Bone marrow smear · brightfield microscopy, 40× oil immersion · Pappenheim-stained
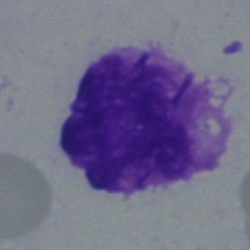 Morphology — artefact.